Single-cell crop; bone marrow smear.
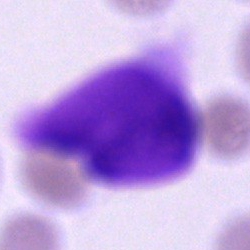Specimen: bone marrow smear.
Cell type: artifact.